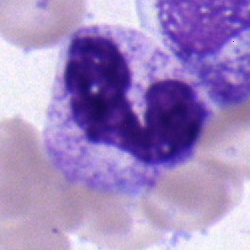Specimen: bone marrow smear.
Cell: band neutrophil.
Lineage: myeloid.